Bone marrow aspirate smear · cropped around one cell
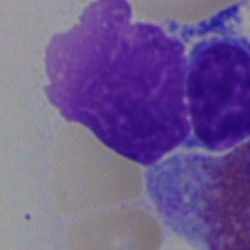 Cell type — artifact.